Bone marrow aspirate smear.
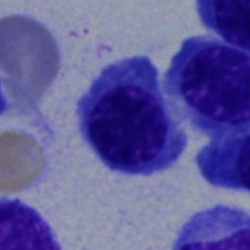
Showing an erythroblast.